Bone marrow smear
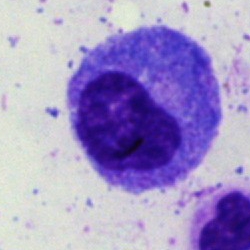Cell — progranulocyte.